May-Grünwald-Giemsa stain · bone marrow smear — 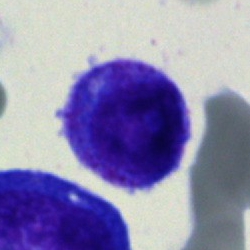 Specimen: bone marrow smear.
Cell type: myelocyte.
Lineage: myeloid.